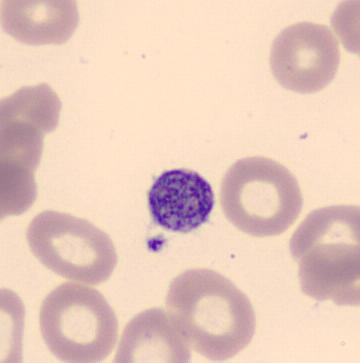Specimen: peripheral blood film.
Morphological class: thrombocyte.